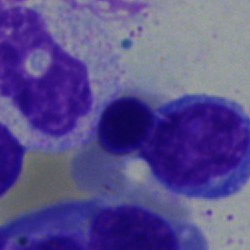

Impression — normoblast.